Bone marrow smear · 250 by 250 pixels · May-Grünwald-Giemsa stain.
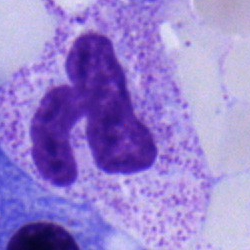
Cell: neutrophil (segmented).